Bone marrow aspirate smear: 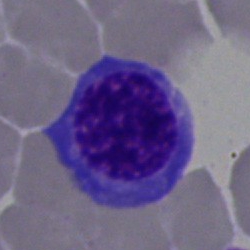Morphology consistent with a nucleated red cell.